Bone marrow smear · MGG-stained — 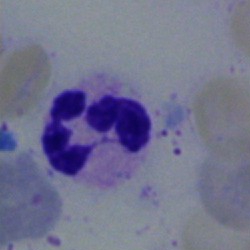

Morphology → segmented neutrophil.